Field centered on one cell; bone marrow aspirate smear: 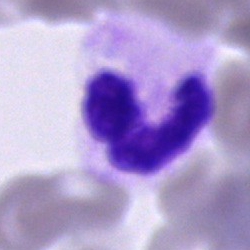 The cell type is segmented neutrophil.